Bone marrow aspirate smear; 40× objective, oil immersion; field centered on one cell
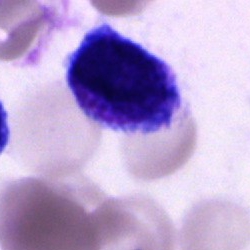Showing an unidentifiable cell.